Single-cell crop. May-Grünwald-Giemsa/Pappenheim stain. Bone marrow smear:
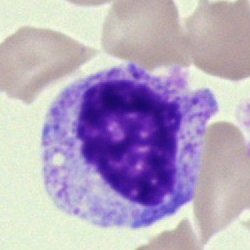 Specimen: bone marrow smear.
Cell: myelocyte.
Lineage: myeloid.